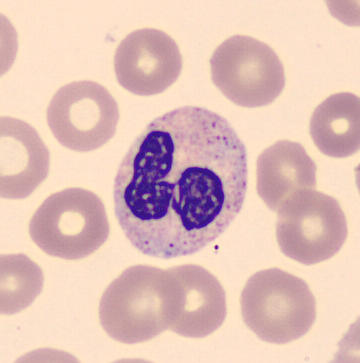

Q: Identify the cell.
A: This is a neutrophil (segmented). Acquisition: Peripheral blood smear.